Bone marrow aspirate smear. 40× objective, oil immersion — 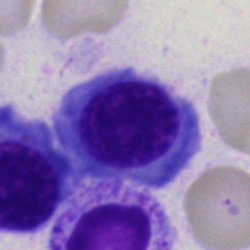 A nucleated red blood cell.